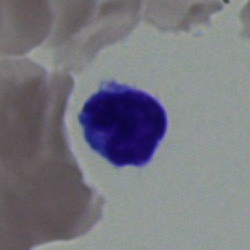Classification = lymphocyte.